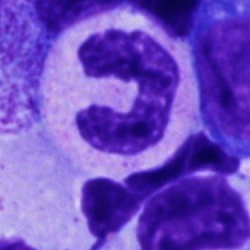
Impression — neutrophil (band).